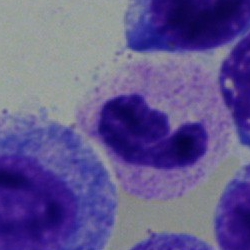 Specimen: bone marrow smear.
Cell type: segmented neutrophil.
Lineage: myeloid.